Bone marrow smear.
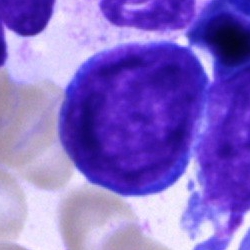
Morphology — proerythroblast.